Bone marrow aspirate smear — 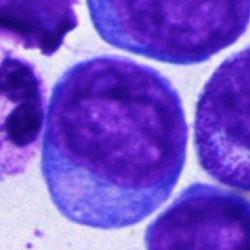
This is a blast.